250×250 px · bone marrow smear · field centered on one cell.
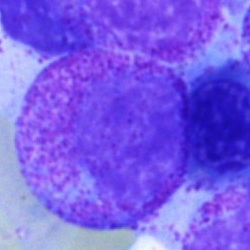Specimen: bone marrow aspirate smear.
Cell type: myelocyte.